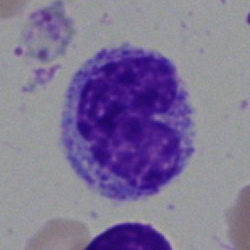{"cell_type": "monocyte"}